Bone marrow smear — 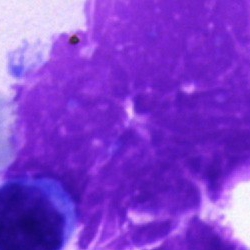

Impression → artefact.